Bone marrow smear · field centered on one cell:
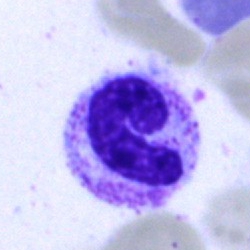 Cell: band neutrophil.